Bone marrow smear. MGG-stained
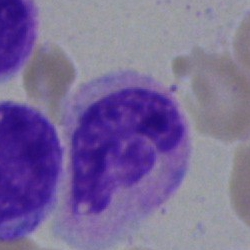
Cell at the center identified as a neutrophil (segmented).